Bone marrow aspirate smear · 250×250 px · 40× objective, oil immersion: 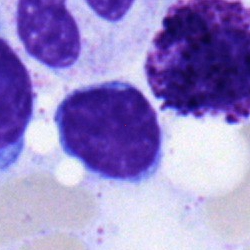

Cell — lymphocyte.